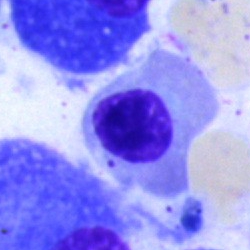 {"cell_type": "erythroblast", "lineage": "erythroid"}